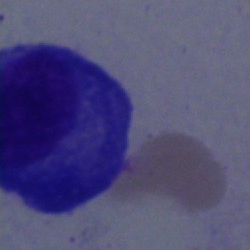
A plasmacyte on a bone marrow smear.